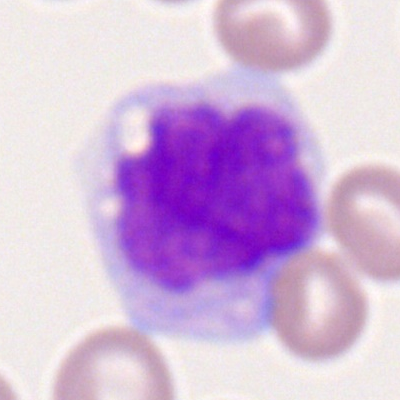Peripheral blood film, cell at the center — monocyte.